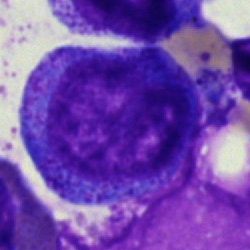
The cell shown is a promyelocyte.